Bone marrow smear; cropped around one cell: 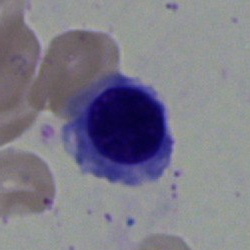 The cell type is erythroblast.